Image size 250×250. Bone marrow smear — 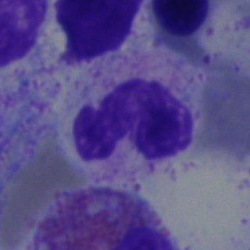 A band-form neutrophil.